Bone marrow aspirate smear:
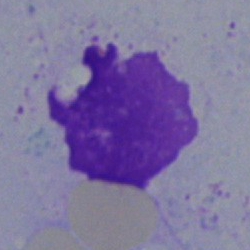

This is an artifact.